Single-cell crop. Bone marrow smear.
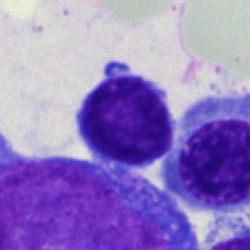
Impression — lymphocyte.